Bone marrow aspirate smear.
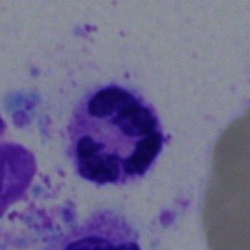 Cell type: neutrophil (segmented).